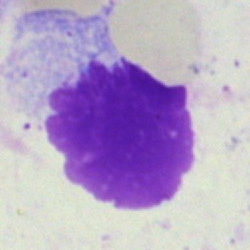

The classification is artifact.